Cropped around one cell; 250×250; bone marrow aspirate smear: 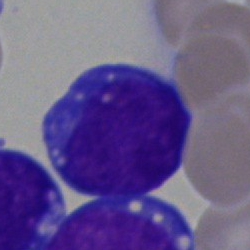
Cell — blast.